Bone marrow smear · Pappenheim-stained.
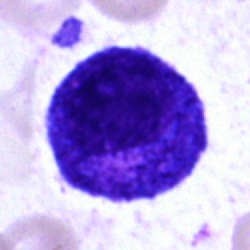

Promyelocyte.